Bone marrow aspirate smear:
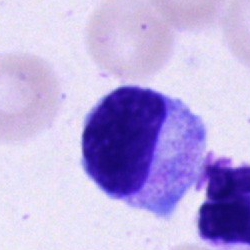 Cell type = unidentifiable cell.